Bone marrow smear · 40× oil immersion
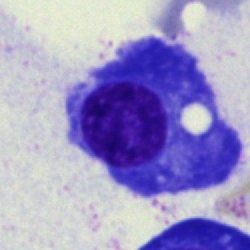 This is a plasma cell.